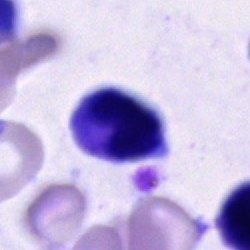Unidentifiable cell.